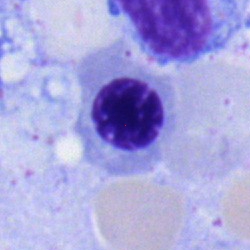 Morphological class = nucleated red cell.